Bone marrow smear.
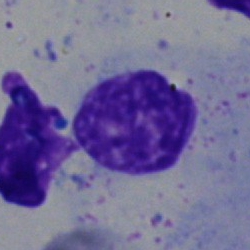
An artifact.